Bone marrow aspirate smear: 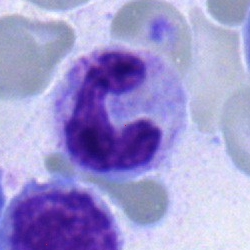 Specimen: bone marrow smear.
Cell: band neutrophil.
Lineage: myeloid.